Peripheral blood film: 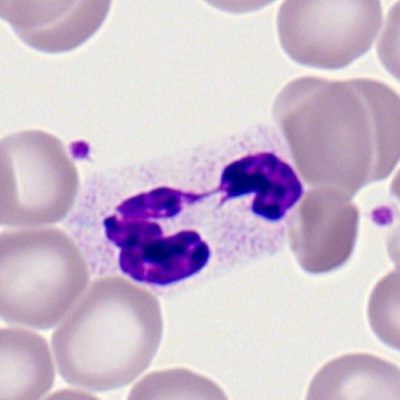Cell — segmented neutrophil.